Bone marrow smear:
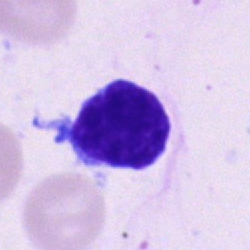
Specimen: bone marrow smear.
Morphological class: lymphocyte.
Lineage: lymphoid.